Bone marrow aspirate smear.
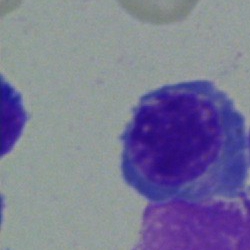

This is a normoblast.